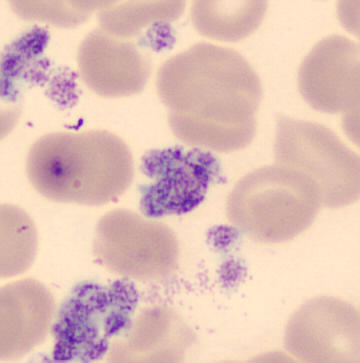Peripheral blood film · MGG stain.

Classification = platelet (thrombocyte).